Bone marrow smear.
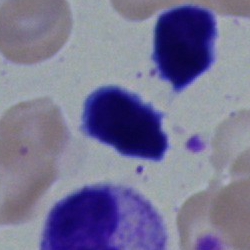Specimen: bone marrow smear.
Classification: lymphocyte.
Lineage: lymphoid.